Bone marrow aspirate smear; single-cell crop: 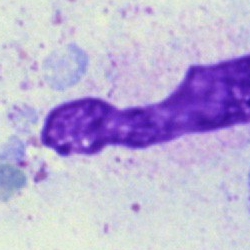 {"cell_type": "artifact"}